Peripheral blood film:
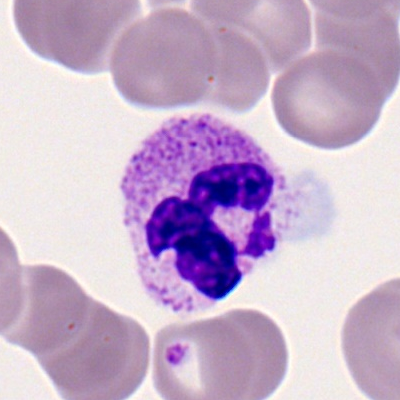Classification: polymorphonuclear neutrophil.